Bone marrow aspirate smear — 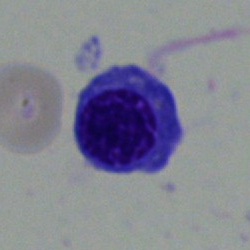 Classification = erythroblast.